250×250 px; bone marrow smear: 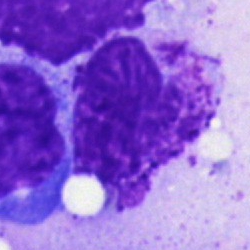
Cell: artefact.